Bone marrow smear: 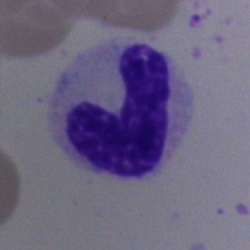
Specimen: bone marrow aspirate smear.
Morphological class: band neutrophil.
Lineage: myeloid.